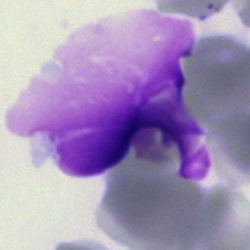 Classification = artifact.